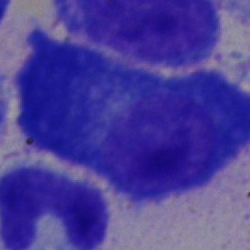 Morphology — plasma cell.